Cell of interest centered in the field · brightfield, 40× oil-immersion objective · bone marrow aspirate smear — 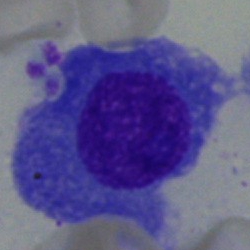Q: What cell is this?
A: It is a plasmacyte.